Bone marrow smear. Image size 250×250.
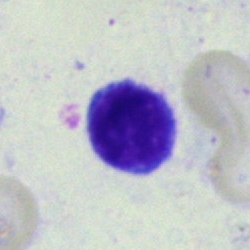The cell shown is a lymphocyte.